May-Grünwald-Giemsa stain · cropped around one cell · bone marrow smear
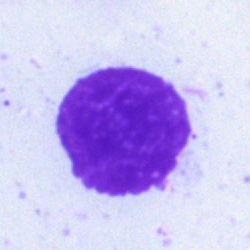Morphology consistent with an artefact.